Bone marrow aspirate smear. 250×250 px — 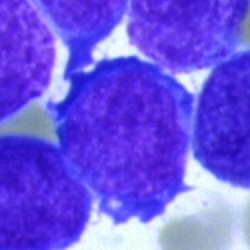
This is a blast cell.